Bone marrow aspirate smear
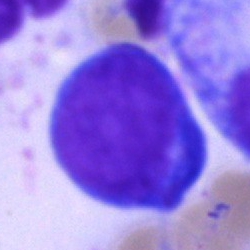

Q: What is the morphological classification of this cell?
A: Blast cell.